250 by 250 pixels; field centered on one cell; bone marrow aspirate smear.
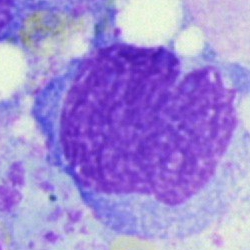Cell at the center identified as an artefact.